Peripheral blood film. Single-cell crop.
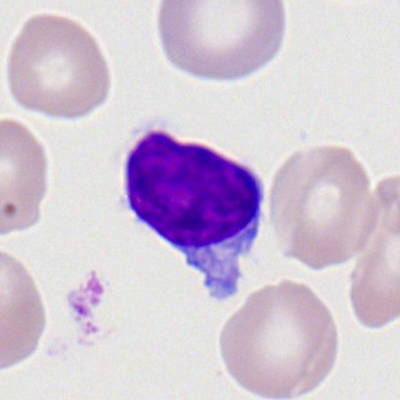Morphological class: lymphocyte.